Bone marrow smear:
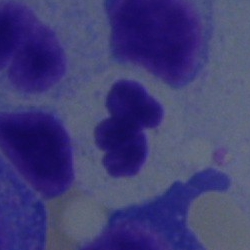Impression — polymorphonuclear neutrophil.